Brightfield microscopy, 40× oil immersion; 250×250; bone marrow smear — 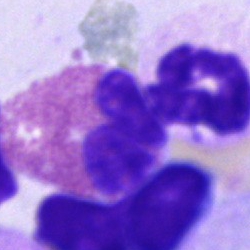 Cell type: eosinophil.